Bone marrow smear — 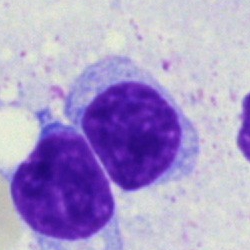 Q: What is the morphological classification of this cell?
A: Lymphocyte.